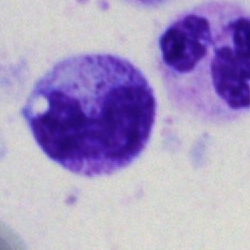

Bone marrow smear showing a band-form neutrophil.